Image size 250×250; bone marrow aspirate smear — 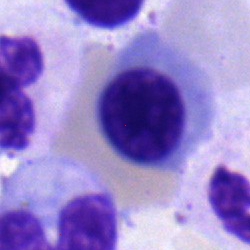{"cell_type": "normoblast", "lineage": "erythroid"}